Bone marrow smear — 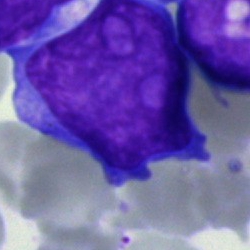 Classification — blast.